Bone marrow smear:
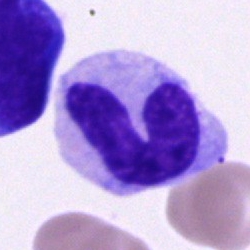
Cell: band-form neutrophil.